May-Grünwald-Giemsa stain; bone marrow smear
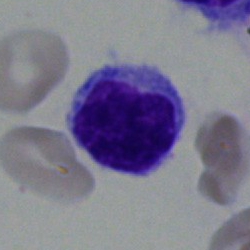Q: What is shown here?
A: This is a lymphocyte.